Bone marrow aspirate smear: 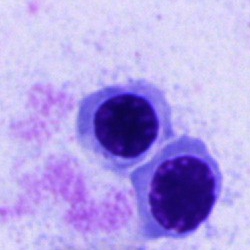An erythroblast.